Peripheral blood film:
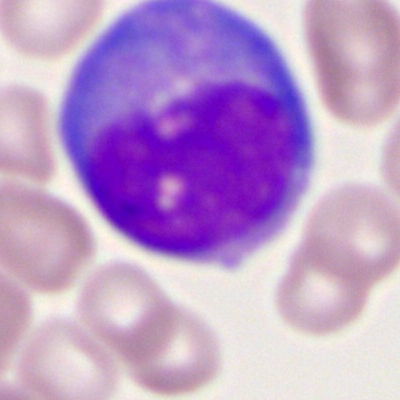

Progranulocyte.